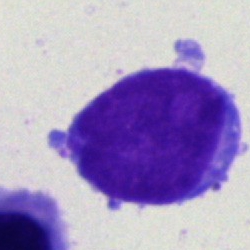

Cell type — blast cell.